Cropped around one cell · bone marrow smear:
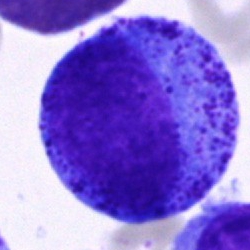 Classification — promyelocyte.